Bone marrow aspirate smear; 40× objective, oil immersion; cell of interest centered in the field
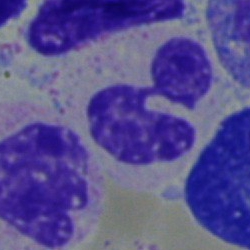 {"cell_type": "neutrophil (segmented)", "lineage": "myeloid"}